Cell of interest centered in the field; bone marrow aspirate smear
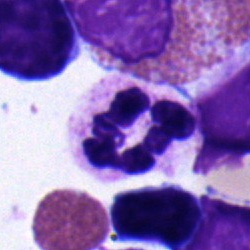
The cell shown is a segmented neutrophil.